Bone marrow smear: 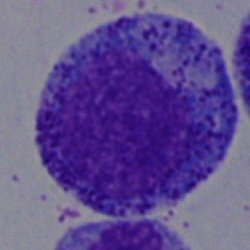Q: What is shown here?
A: It is a promyelocyte.